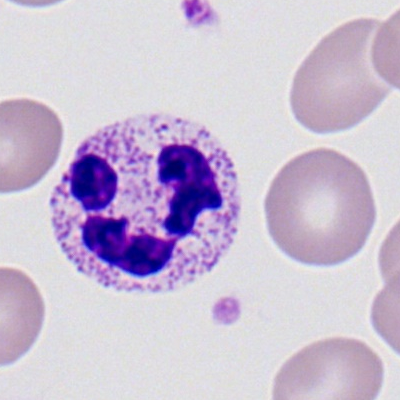 Specimen: peripheral blood film.
Morphological class: polymorphonuclear neutrophil.
Lineage: myeloid.